250 by 250 pixels · bone marrow smear · brightfield, 40× oil-immersion objective:
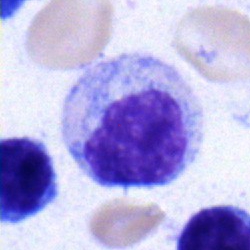 Morphological class: myelocyte.